Bone marrow aspirate smear
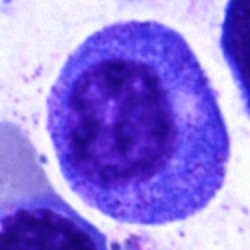

A progranulocyte.